Bone marrow smear.
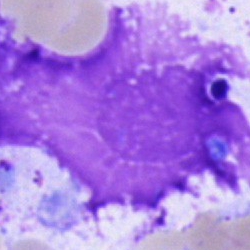 Showing an artefact.